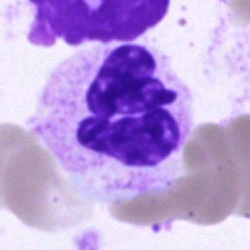
Morphological class — neutrophil (segmented).